Bone marrow smear. Single-cell crop — 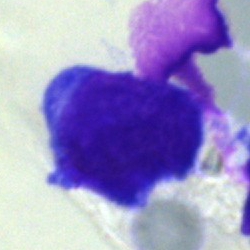Cell at the center identified as a blast.